Peripheral blood film — 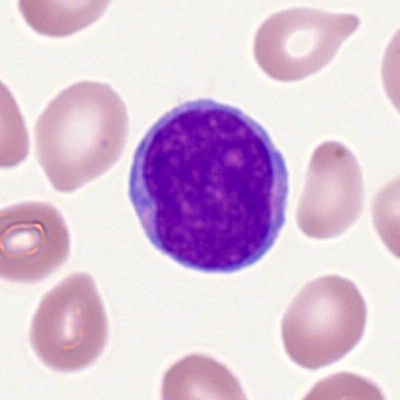 {"cell_type": "myeloblast", "lineage": "myeloid"}